May-Grünwald-Giemsa stain. Bone marrow smear. Brightfield, 40× oil-immersion objective: 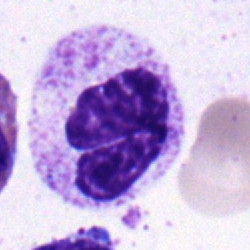
Cell type = segmented neutrophil.